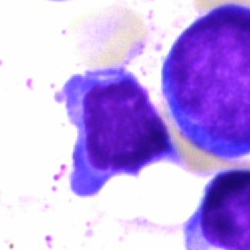

Cell type = lymphocyte.